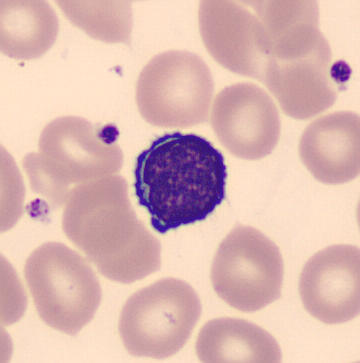 Identified as a lymphocyte.
Peripheral blood smear. May-Grünwald-Giemsa-stained.